Bone marrow aspirate smear: 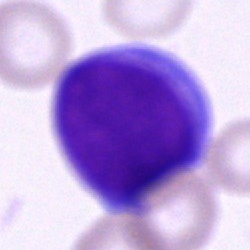 The cell shown is a blast.